Bone marrow aspirate smear
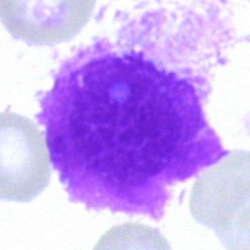Impression → artifact.